MGG-stained. Peripheral blood film
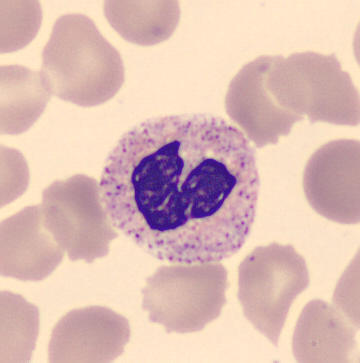Q: What is this?
A: Polymorphonuclear neutrophil.